40× objective, oil immersion; bone marrow aspirate smear:
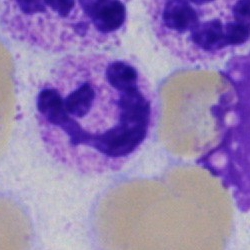 The cell shown is a polymorphonuclear neutrophil.